May-Grünwald-Giemsa/Pappenheim stain. Bone marrow smear.
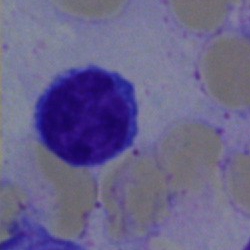

The cell type is lymphocyte.